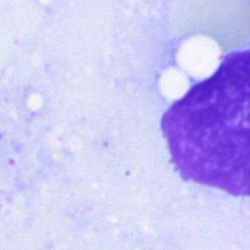Single-cell crop from a bone marrow smear: artifact.